Bone marrow smear; Pappenheim-stained; 250×250:
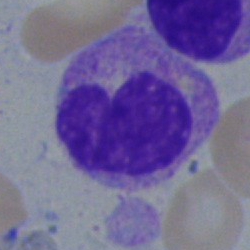
The classification is metamyelocyte.